Bone marrow smear. 40× oil immersion. May-Grünwald-Giemsa/Pappenheim stain: 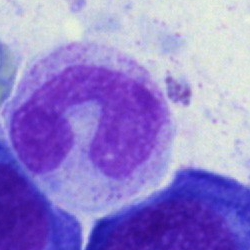The cell shown is a neutrophil (band).